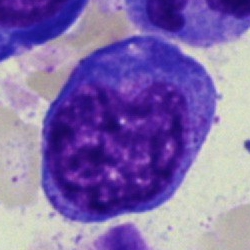A blast cell.